Bone marrow aspirate smear — 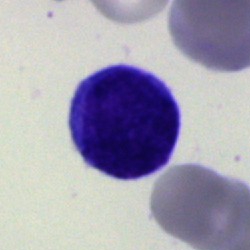 Specimen: bone marrow aspirate smear.
Classification: lymphocyte.